Bone marrow smear:
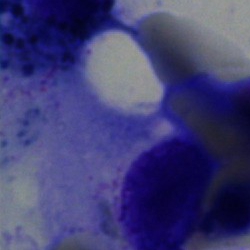

Cell type — artefact.